Bone marrow aspirate smear: 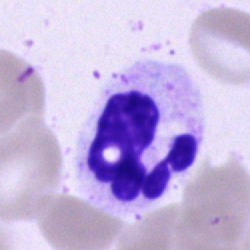Q: What type of cell is this?
A: This is a segmented neutrophil.